Peripheral blood smear:
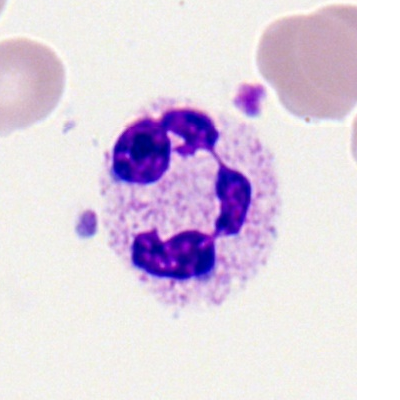 Showing a neutrophil (segmented).